Bone marrow smear. 40× objective, oil immersion — 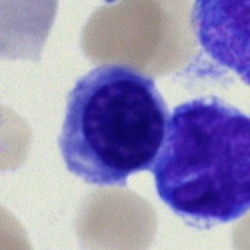

Specimen: bone marrow smear.
Cell: normoblast.
Lineage: erythroid.